Bone marrow smear. Image size 250×250. Brightfield, 40× oil-immersion objective:
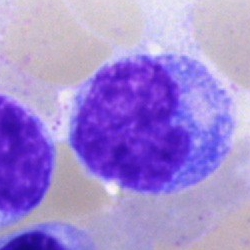
{"cell_type": "monocyte", "lineage": "myeloid"}